Bone marrow smear. Brightfield microscopy, 40× oil immersion.
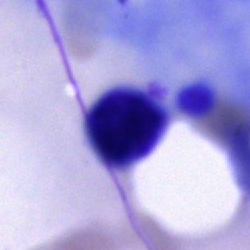 Q: What is shown here?
A: An artifact.